Bone marrow smear.
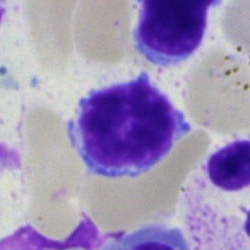 Morphology → lymphocyte.